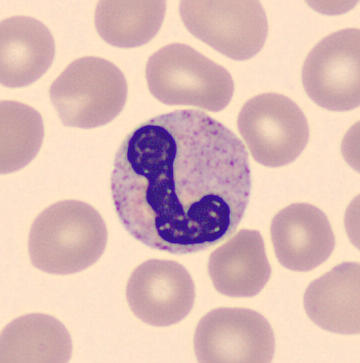
The cell type is stab cell. Image: Peripheral blood smear.